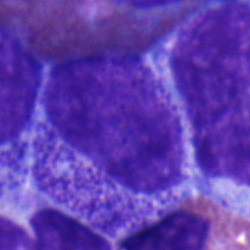The cell shown is a myelocyte.